Bone marrow aspirate smear: 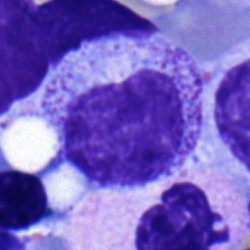The cell is myelocyte.